Bone marrow aspirate smear — 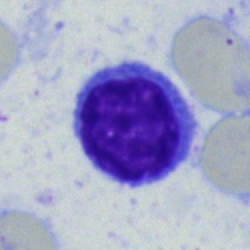The cell is lymphocyte.